Single-cell crop. Bone marrow aspirate smear. May-Grünwald-Giemsa stain — 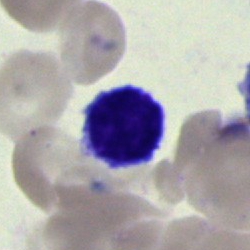 Cell at the center identified as a lymphocyte.